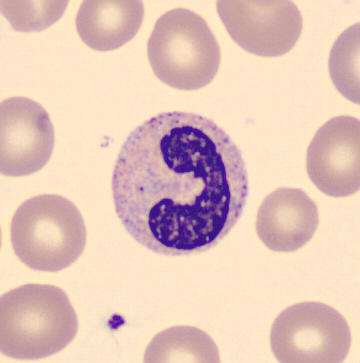

Image: Cell of interest centered in the field; peripheral blood smear. Morphology — stab cell.